Bone marrow aspirate smear: 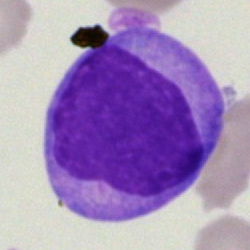 This is a blast.